Bone marrow aspirate smear.
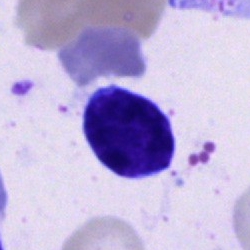

Cell: plasma cell.